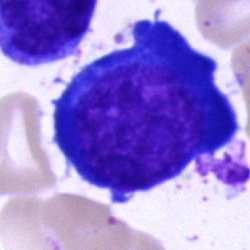A proerythroblast on a bone marrow smear.